Bone marrow smear:
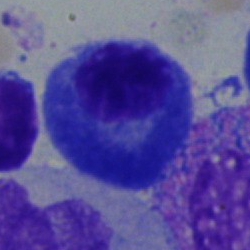
Specimen: bone marrow aspirate smear.
Classification: plasma cell.
Lineage: lymphoid.